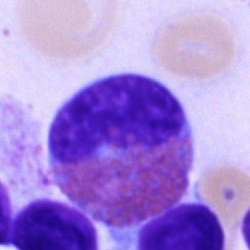 Q: Identify the cell.
A: This is an eosinophilic granulocyte.